Romanowsky stain · peripheral blood smear · brightfield, 100× oil-immersion objective
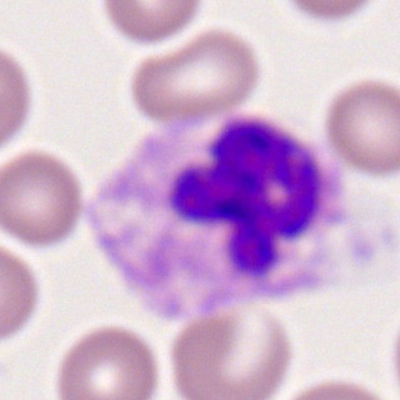Impression — polymorphonuclear neutrophil.